250×250; bone marrow smear: 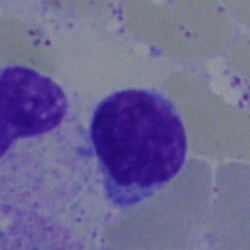
The cell shown is a lymphocyte.